Bone marrow aspirate smear — 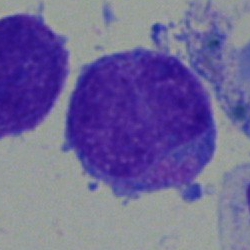
A blast.